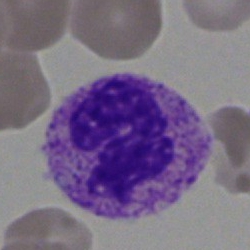
Q: Identify the cell.
A: It is a polymorphonuclear neutrophil.